Bone marrow aspirate smear: 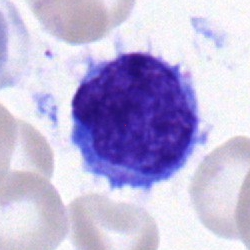

Specimen: bone marrow aspirate smear.
Classification: monocyte.
Lineage: myeloid.